Bone marrow aspirate smear:
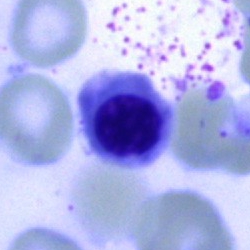The cell is nucleated red cell.